Brightfield, 40× oil-immersion objective · bone marrow aspirate smear — 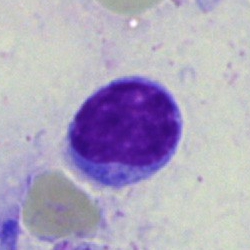
Q: What is the morphological classification of this cell?
A: Lymphocyte.